250×250 · bone marrow aspirate smear.
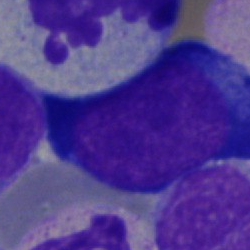
Specimen: bone marrow smear.
Cell type: progranulocyte.